Bone marrow aspirate smear — 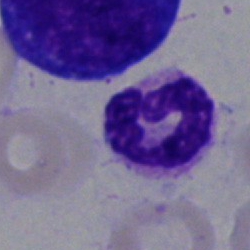Cell — polymorphonuclear neutrophil.